Bone marrow aspirate smear:
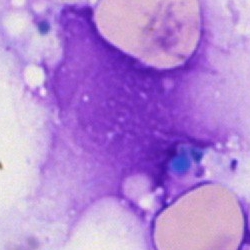

This is an artefact.